Bone marrow aspirate smear
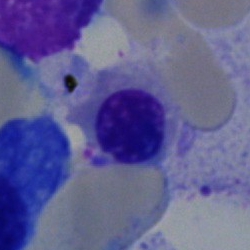
Classification — normoblast.